Peripheral blood film; cell of interest centered in the field; 100× oil immersion, 14.14 px/µm: 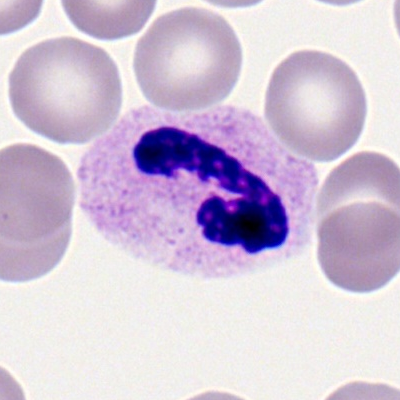Q: What is the morphological classification of this cell?
A: It is a neutrophil (segmented).